Brightfield, 40× oil-immersion objective; bone marrow aspirate smear; 250 by 250 pixels.
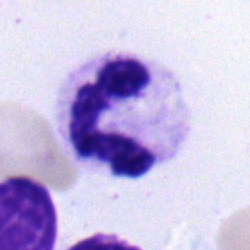

Showing a polymorphonuclear neutrophil.